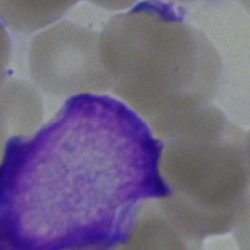

Specimen: bone marrow smear.
Cell: blast cell.